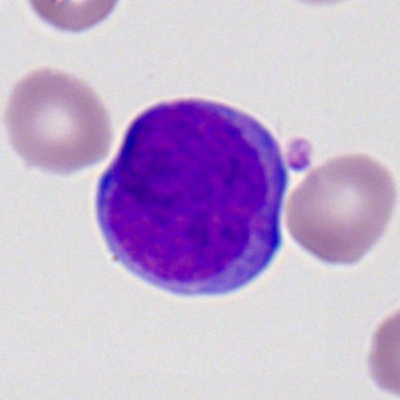

{"cell_type": "myeloid blast", "lineage": "myeloid"}